Bone marrow aspirate smear — 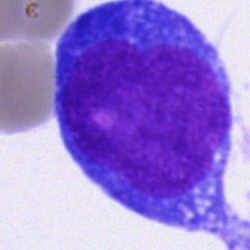

The cell shown is a blast.